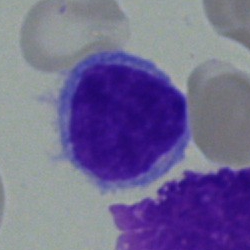Q: What is the morphological classification of this cell?
A: Lymphocyte.